Bone marrow smear — 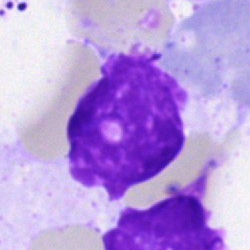

Cell at the center identified as an artifact.